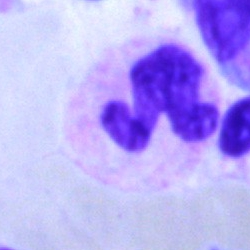 Q: What type of cell is this?
A: This is a polymorphonuclear neutrophil.